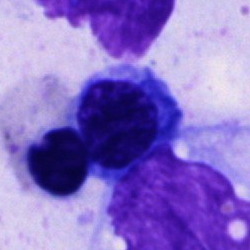

Morphological class: unidentifiable cell.